Pappenheim-stained; bone marrow smear; 250 by 250 pixels.
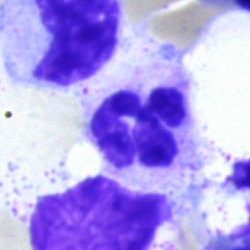 Polymorphonuclear neutrophil.